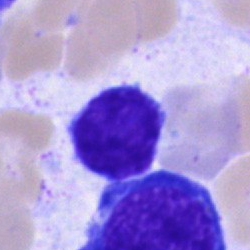 Q: What is shown here?
A: A lymphocyte.